Bone marrow aspirate smear:
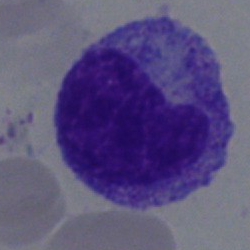 Q: What is shown here?
A: This is a metamyelocyte.